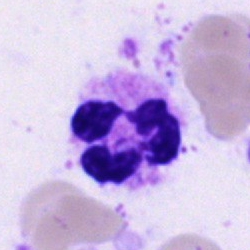Specimen: bone marrow aspirate smear.
Morphological class: neutrophil (segmented).
Lineage: myeloid.